Brightfield microscopy, 40× oil immersion · bone marrow aspirate smear: 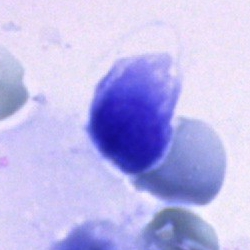{"cell_type": "artefact"}